Pappenheim-stained; bone marrow aspirate smear: 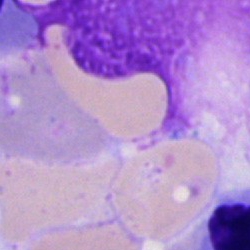 Morphology → artifact.